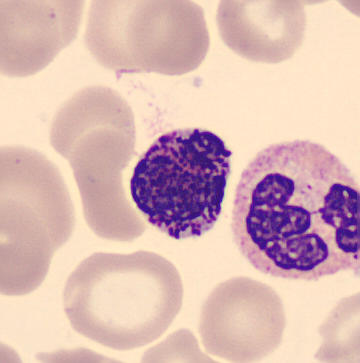
The cell type is basophilic granulocyte.